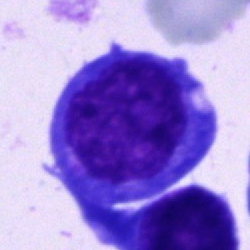

Classification: blast.